Bone marrow smear:
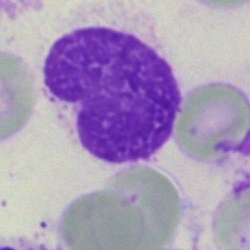An artefact.